Image size 250×250; bone marrow aspirate smear
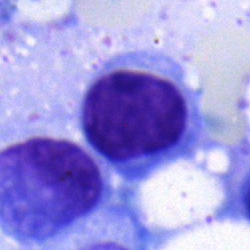
Showing a lymphocyte.